Bone marrow aspirate smear; image size 250×250:
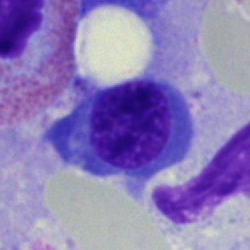 Cell: nucleated red cell.